Bone marrow smear
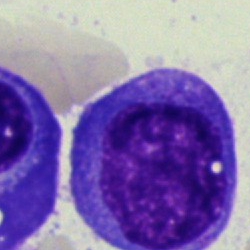
A progranulocyte.